Bone marrow aspirate smear: 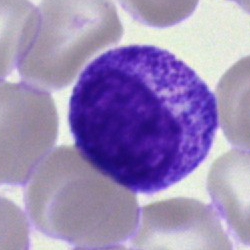 Cell at the center identified as a myelocyte.